Bone marrow smear. 250×250. Cropped around one cell — 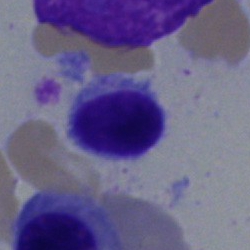Morphology — lymphocyte.